Peripheral blood smear — 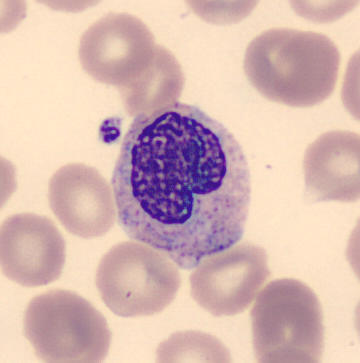 The cell type is metamyelocyte.